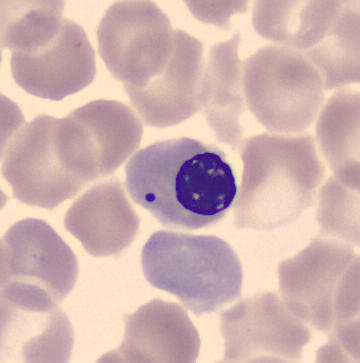
This is a nucleated red cell.
Acquisition: Peripheral blood smear.